Bone marrow smear. Single-cell crop: 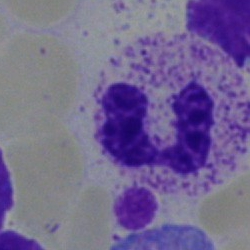

A neutrophil (segmented).